Bone marrow aspirate smear; 40× objective, oil immersion
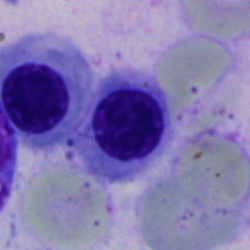 Q: What type of cell is this?
A: A nucleated red blood cell.